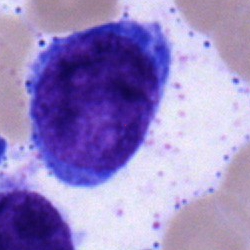
Blast.